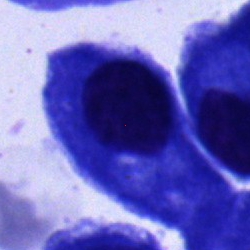
Specimen: bone marrow smear.
Morphological class: plasma cell.